Bone marrow aspirate smear. Cropped around one cell:
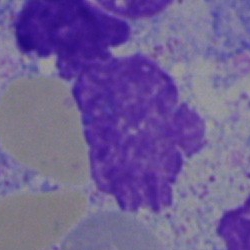

Specimen: bone marrow smear.
Morphological class: artifact.